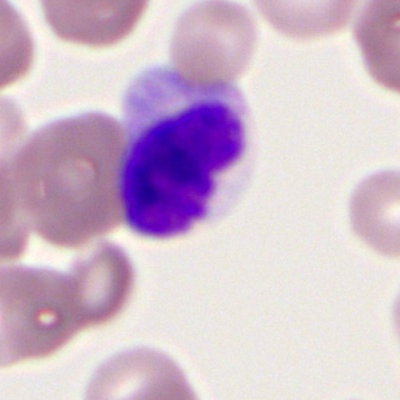Q: What is shown here?
A: A lymphocyte.